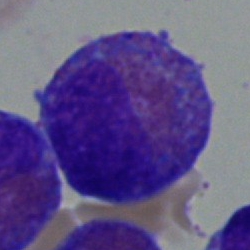

Classification: eosinophilic granulocyte.